Brightfield microscopy, 40× oil immersion · bone marrow aspirate smear · image size 250×250:
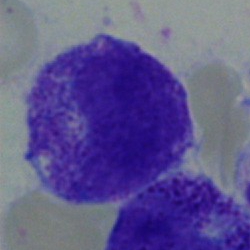
Cell: myelocyte.